Bone marrow aspirate smear. May-Grünwald-Giemsa stain: 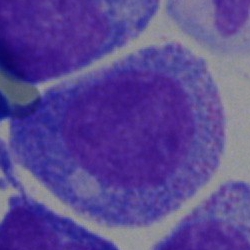 This is a promyelocyte.